Bone marrow smear · May-Grünwald-Giemsa stain: 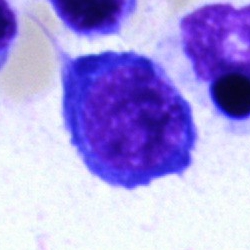

The cell shown is an erythroblast.